Bone marrow smear — 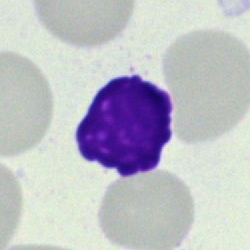

Q: What is shown here?
A: An artefact.